Bone marrow smear.
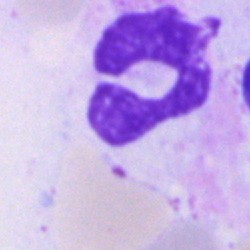
Morphology → segmented neutrophil.